Bone marrow aspirate smear. 250×250 px — 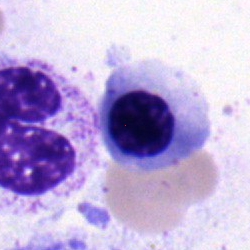

Q: What is the morphological classification of this cell?
A: A normoblast.